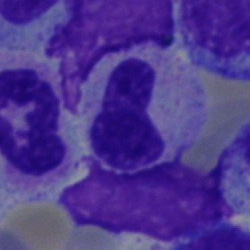

Morphology consistent with a band neutrophil.